Bone marrow smear · May-Grünwald-Giemsa stain.
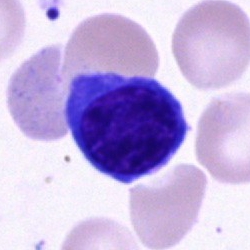Q: What is shown here?
A: A lymphocyte.